Bone marrow aspirate smear; 40× oil immersion; single-cell crop:
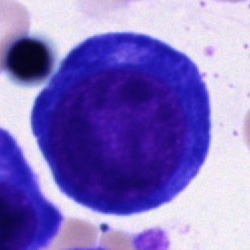
Morphology — pronormoblast.